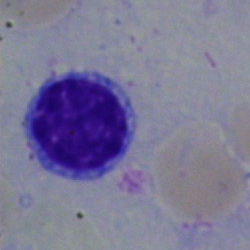
Morphology → lymphocyte.